Peripheral blood film · 400×400 — 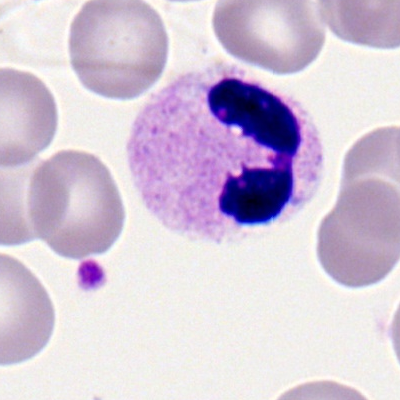 Q: Identify the cell.
A: This is a neutrophil (segmented).